Bone marrow smear: 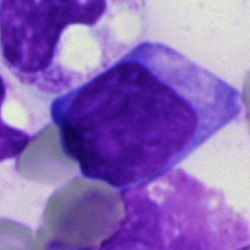Cell = blast.